Bone marrow aspirate smear
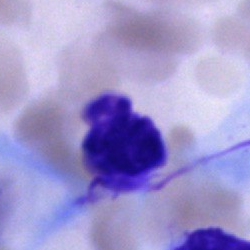
Morphological class — artefact.